Bone marrow aspirate smear; Pappenheim-stained: 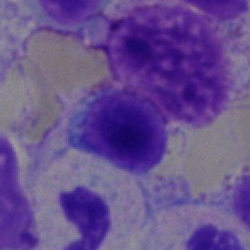Q: What cell is this?
A: It is a lymphocyte.